Brightfield microscopy, 40× oil immersion; bone marrow smear; 250×250 px: 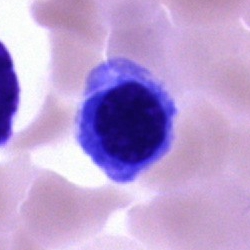 Classification = normoblast.